Peripheral blood film.
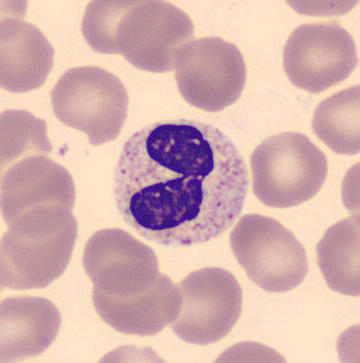
Showing a band neutrophil.